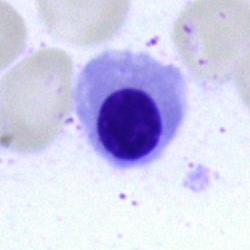
Showing a normoblast.